Bone marrow aspirate smear — 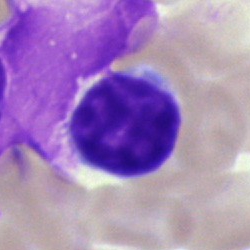
Q: What is shown here?
A: This is a lymphocyte.